Image size 250×250; bone marrow aspirate smear — 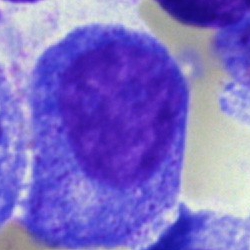
This is a progranulocyte.